Brightfield, 40× oil-immersion objective; bone marrow aspirate smear
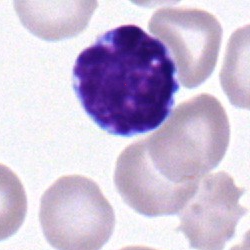Cell at the center identified as a lymphocyte.